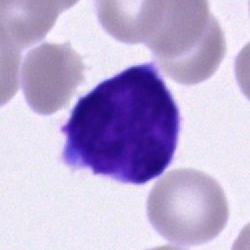

Specimen: bone marrow smear.
Classification: lymphocyte.